Bone marrow smear · 250×250 px.
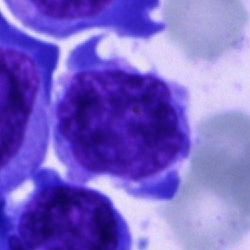Q: What cell is this?
A: Blast.